Bone marrow aspirate smear · cropped around one cell
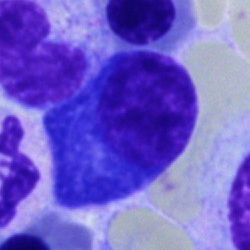 Specimen: bone marrow aspirate smear.
Classification: plasmacyte.
Lineage: lymphoid.